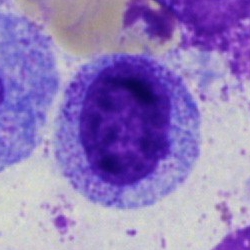
This is a myelocyte.